40× objective, oil immersion · MGG-stained · bone marrow aspirate smear:
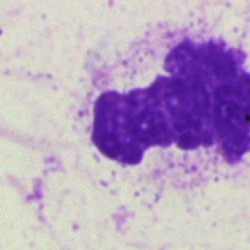
The cell type is artifact.